Bone marrow smear.
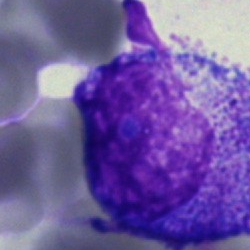Cell — promyelocyte.